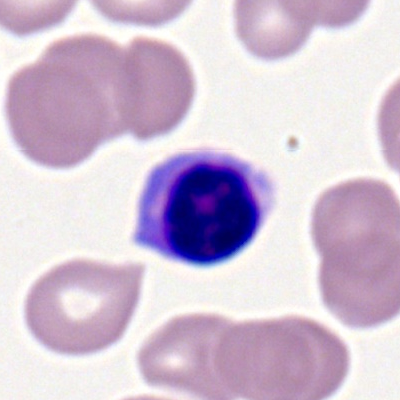
Showing a typical lymphocyte.